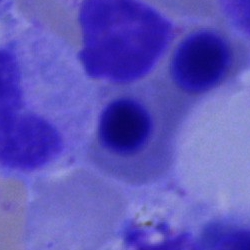

Q: What is the morphological classification of this cell?
A: Erythroblast.